Bone marrow smear
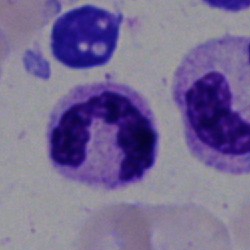

Morphological class: polymorphonuclear neutrophil.